Bone marrow smear. Brightfield microscopy, 40× oil immersion
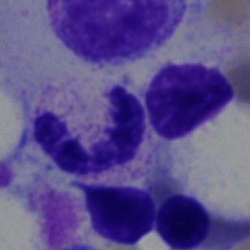

Showing a polymorphonuclear neutrophil.